Bone marrow smear:
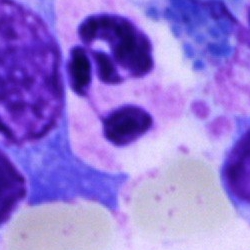

A polymorphonuclear neutrophil.